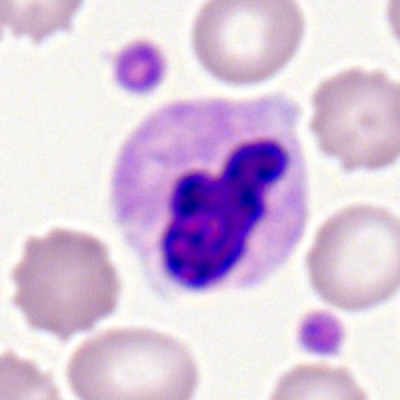Morphological class — segmented neutrophil.